Bone marrow smear: 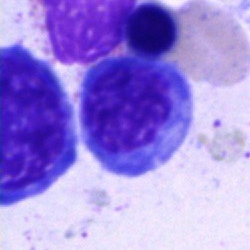The cell is nucleated red blood cell.